Bone marrow aspirate smear — 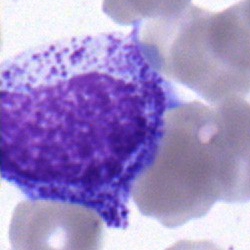

Morphological class: progranulocyte.